Bone marrow aspirate smear — 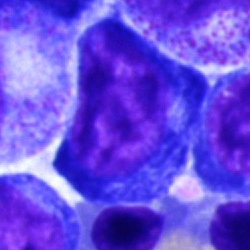

Morphology — proerythroblast.